Bone marrow smear
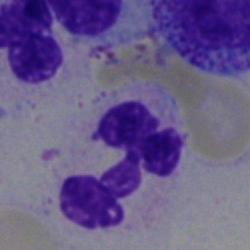A polymorphonuclear neutrophil.